Bone marrow aspirate smear
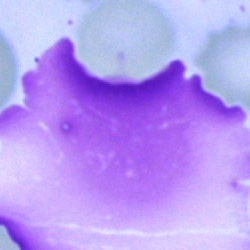
Q: What is shown here?
A: Artefact.